Bone marrow aspirate smear. May-Grünwald-Giemsa/Pappenheim stain.
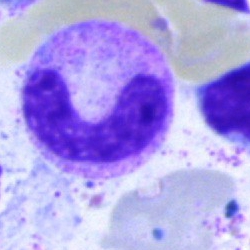

Band-form neutrophil.